Brightfield microscopy, 40× oil immersion; bone marrow aspirate smear; MGG-stained — 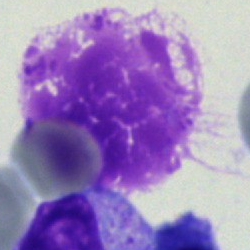 Q: What is shown here?
A: An artifact.